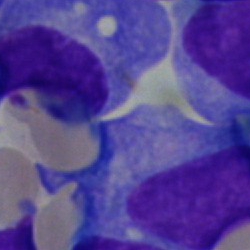
{"cell_type": "plasmacyte"}